Peripheral blood film:
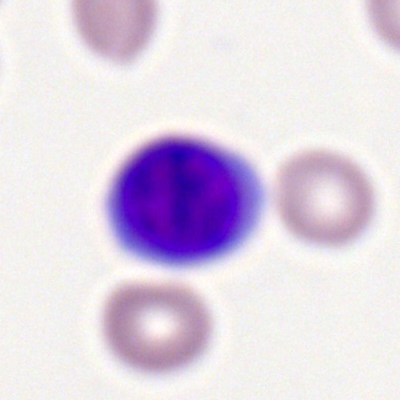 A lymphocyte.